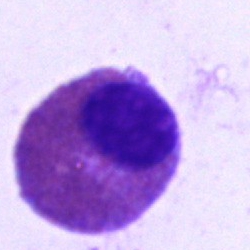

Classification — eosinophilic granulocyte.